Cell of interest centered in the field. 40× oil immersion. Bone marrow aspirate smear.
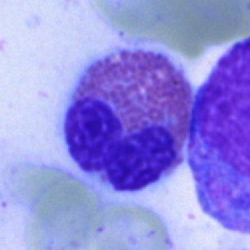 The morphological class is eosinophil.